Bone marrow smear
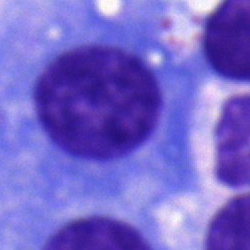Impression → plasma cell.